Bone marrow aspirate smear: 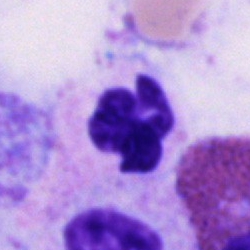

Cell at the center identified as a segmented neutrophil.